Bone marrow smear. May-Grünwald-Giemsa stain: 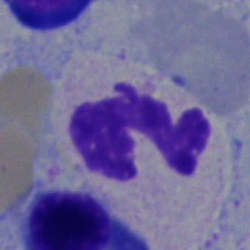 Morphology → neutrophil (segmented).